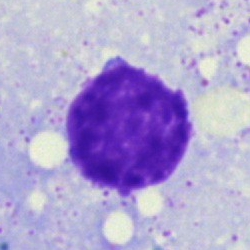

Q: What is shown here?
A: This is an artifact.